Bone marrow aspirate smear:
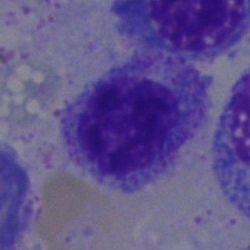 Q: What is the morphological classification of this cell?
A: This is a nucleated red blood cell.